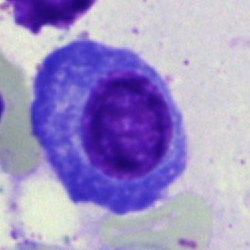

The classification is plasma cell.